Bone marrow aspirate smear:
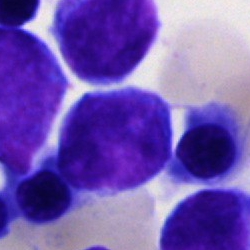 The cell is blast.